Bone marrow aspirate smear; 40× objective, oil immersion
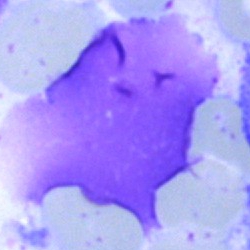

The cell shown is an artefact.